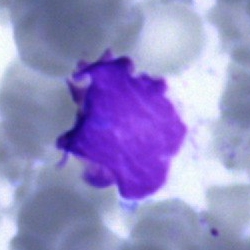

Classification — artifact.